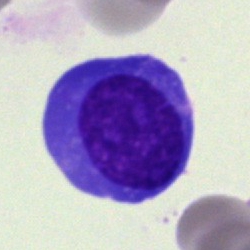Cell at the center identified as an erythroblast.